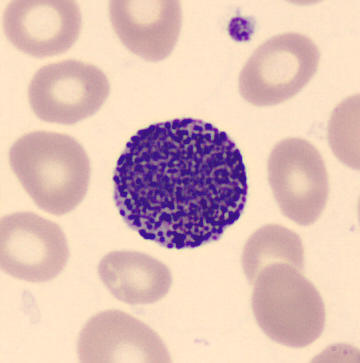
Cell type: basophil.